Bone marrow aspirate smear. MGG-stained — 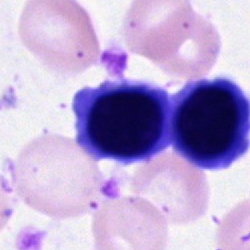

Specimen: bone marrow aspirate smear.
Cell type: erythroblast.
Lineage: erythroid.